Bone marrow aspirate smear. Cell of interest centered in the field. May-Grünwald-Giemsa stain
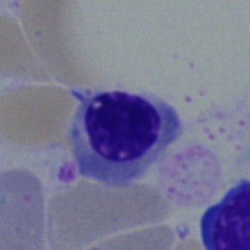

Classification = normoblast.